Bone marrow smear: 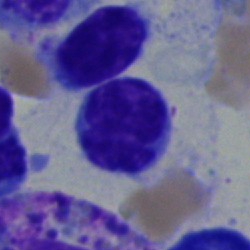

Cell = lymphocyte.